May-Grünwald-Giemsa/Pappenheim stain · bone marrow smear — 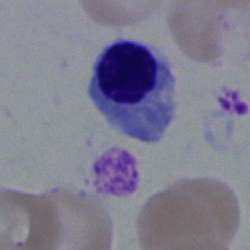 Q: Identify the cell.
A: A normoblast.